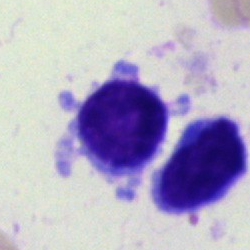
Specimen: bone marrow aspirate smear.
Morphological class: lymphocyte.
Lineage: lymphoid.